Bone marrow smear — 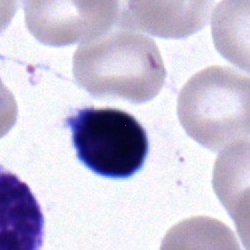

Impression → lymphocyte.